Bone marrow aspirate smear.
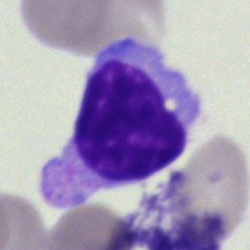 Cell: lymphocyte.